Peripheral blood film:
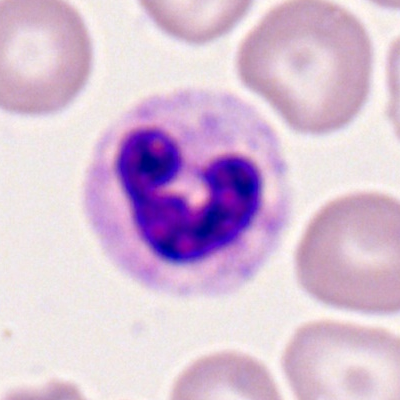Specimen: peripheral blood smear.
Cell type: polymorphonuclear neutrophil.